Bone marrow smear:
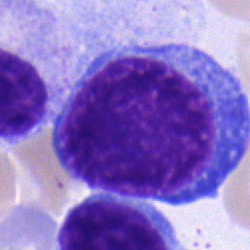 Specimen: bone marrow aspirate smear.
Morphological class: erythroblast.